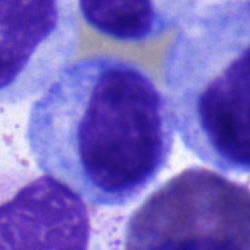
Classification — myelocyte.